Peripheral blood smear. Romanowsky stain — 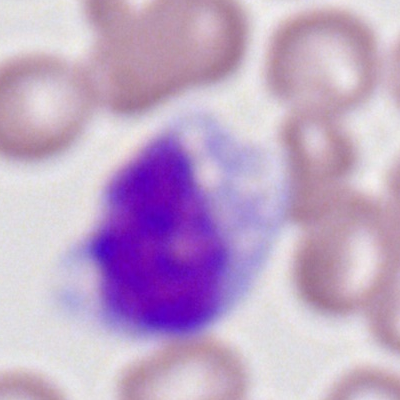

Morphological class: monocyte.